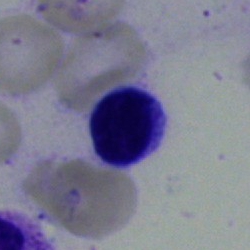

Specimen: bone marrow smear.
Cell type: lymphocyte.
Lineage: lymphoid.